Field centered on one cell; bone marrow smear.
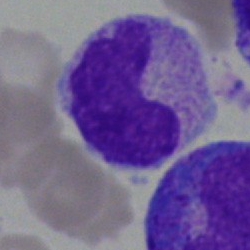
Cell type: band neutrophil.